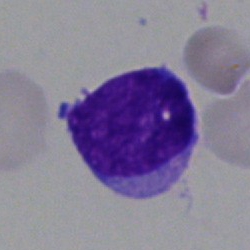A blast.